Peripheral blood film · single-cell crop: 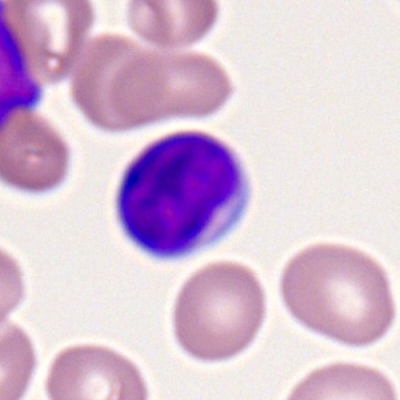
This is a typical lymphocyte.